Bone marrow smear; single-cell crop; 40× objective, oil immersion
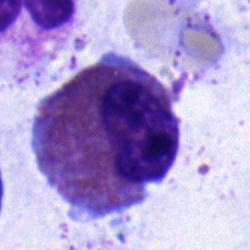
Q: Identify the cell.
A: An eosinophilic granulocyte.